Peripheral blood smear
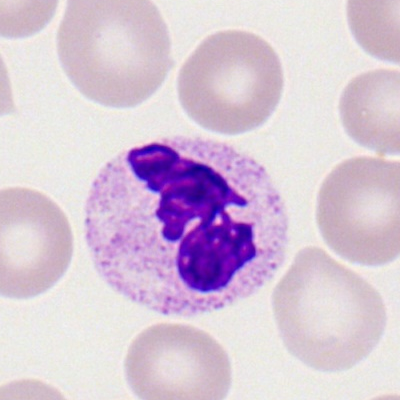Cell type: neutrophil (segmented).